Bone marrow smear.
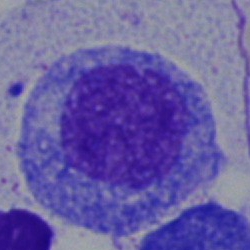Specimen: bone marrow aspirate smear.
Cell type: progranulocyte.
Lineage: myeloid.